Bone marrow aspirate smear; 250 by 250 pixels
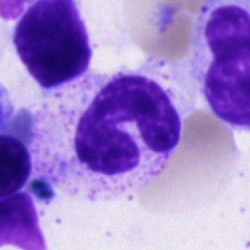Cell at the center identified as a neutrophil (band).